Brightfield microscopy, 40× oil immersion · single-cell crop · bone marrow smear
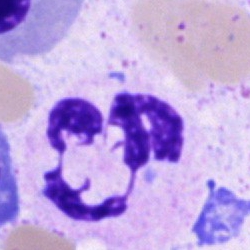Classification — segmented neutrophil.